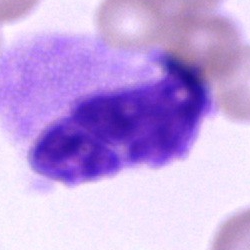

Morphology → segmented neutrophil.